Bone marrow smear.
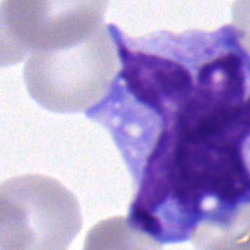Q: What type of cell is this?
A: This is a monocyte.